250×250 px · bone marrow smear:
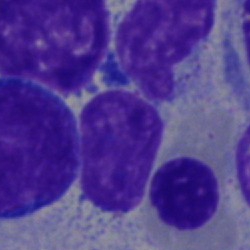

Lymphocyte.